Bone marrow smear
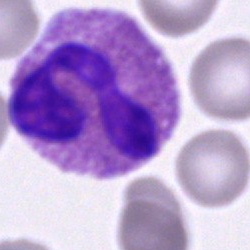 This is an eosinophil.